Bone marrow aspirate smear — 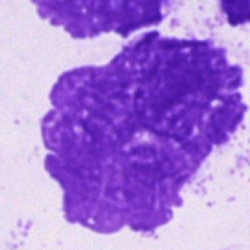
Q: What is shown here?
A: An artifact.